Bone marrow aspirate smear — 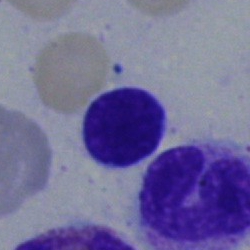 Impression → lymphocyte.